40× oil immersion; 250×250; bone marrow smear
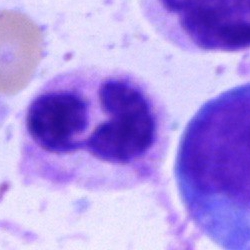 Morphological class — polymorphonuclear neutrophil.